250×250 px · bone marrow smear:
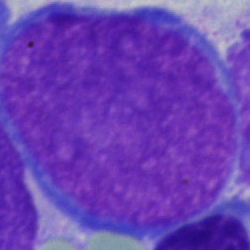
The cell is blast.